Bone marrow smear. 250×250 px:
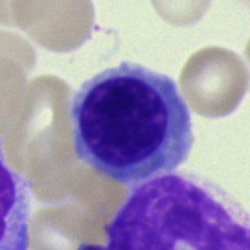

Morphology consistent with an erythroblast.